Bone marrow aspirate smear: 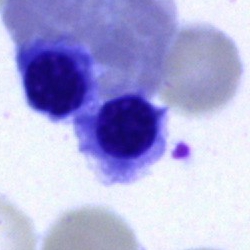 The cell shown is a normoblast.